250 by 250 pixels · bone marrow smear.
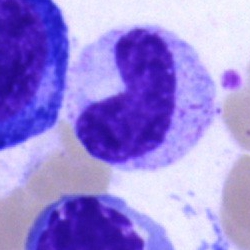
The cell is nucleated red blood cell.